Peripheral blood film.
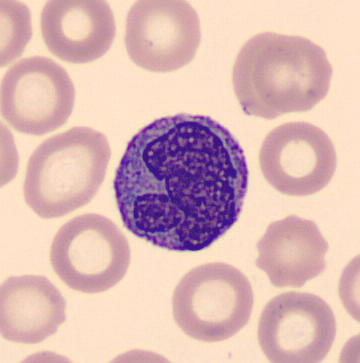
Morphology → monocyte.